Bone marrow smear; cropped around one cell: 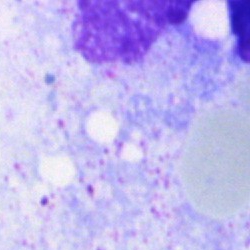

Specimen: bone marrow smear.
Cell type: artefact.